Field centered on one cell. Bone marrow aspirate smear. 250×250 — 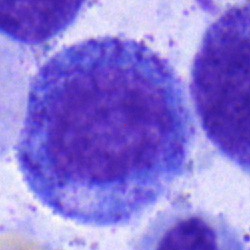Specimen: bone marrow smear.
Cell: progranulocyte.
Lineage: myeloid.